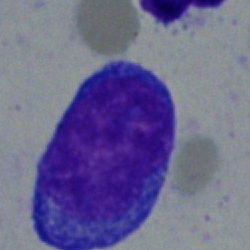
A blast.